Bone marrow aspirate smear. 250 by 250 pixels. Brightfield, 40× oil-immersion objective.
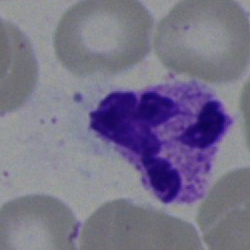
Q: What is shown here?
A: Polymorphonuclear neutrophil.